Bone marrow aspirate smear — 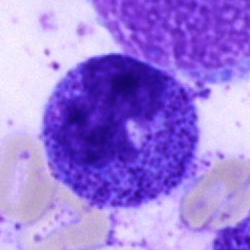 Cell type = progranulocyte.